Bone marrow smear.
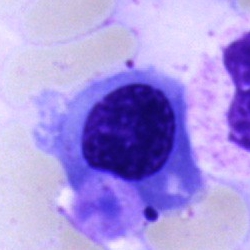An erythroblast.